Bone marrow aspirate smear
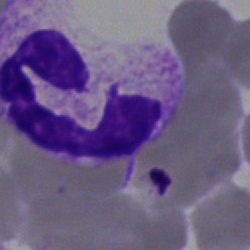 Classification: segmented neutrophil.